40× oil immersion. Bone marrow aspirate smear.
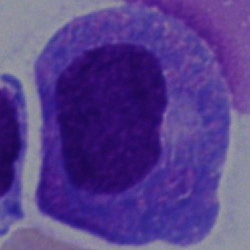
Classification = progranulocyte.